250×250 px · bone marrow aspirate smear
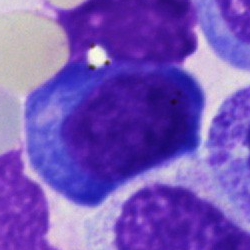
Morphology → erythroblast.